MGG-stained · bone marrow smear:
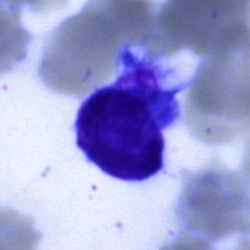
Showing a lymphocyte.